Bone marrow aspirate smear.
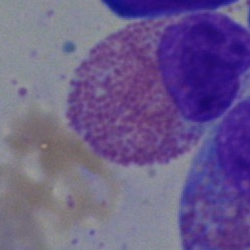Showing an eosinophilic granulocyte.